Bone marrow smear · Pappenheim-stained — 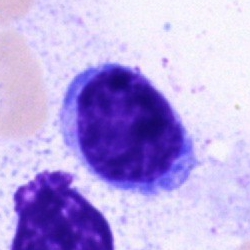

A lymphocyte.